Bone marrow smear; brightfield microscopy, 40× oil immersion: 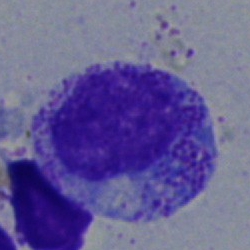Specimen: bone marrow smear.
Morphological class: myelocyte.
Lineage: myeloid.